Bone marrow aspirate smear
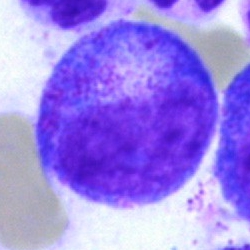Cell type = progranulocyte.